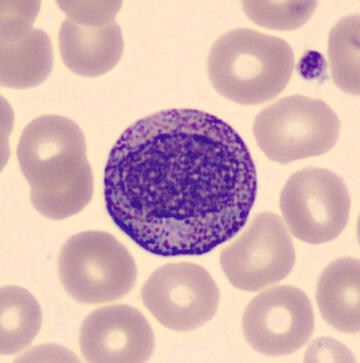

The cell is progranulocyte.
Acquisition: Peripheral blood smear.